Bone marrow smear — 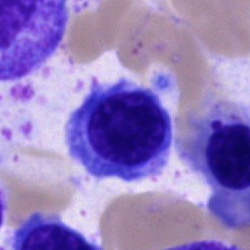Specimen: bone marrow smear.
Cell type: normoblast.
Lineage: erythroid.